Bone marrow aspirate smear — 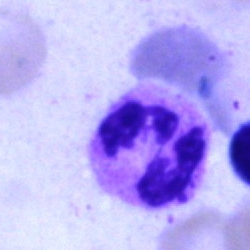 Classification — polymorphonuclear neutrophil.